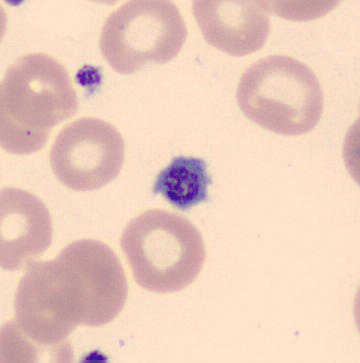

Image: CellaVision DM96 digital cell image; 360×363 px; peripheral blood film.

Q: What is this?
A: Thrombocyte.